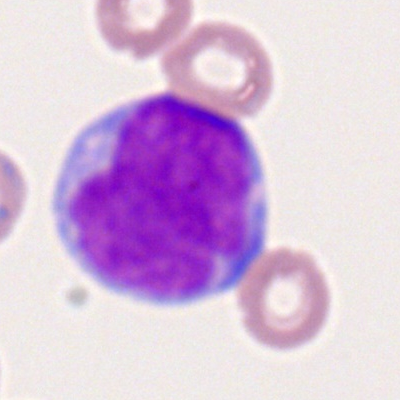

Q: Which cell type is shown here?
A: Myeloid blast.